Brightfield, 40× oil-immersion objective; May-Grünwald-Giemsa/Pappenheim stain; bone marrow smear:
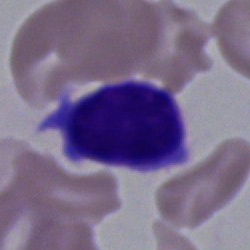 Specimen: bone marrow aspirate smear.
Classification: lymphocyte.
Lineage: lymphoid.